Bone marrow aspirate smear — 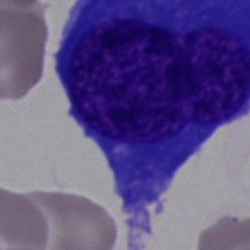 Specimen: bone marrow smear.
Classification: nucleated red blood cell.
Lineage: erythroid.